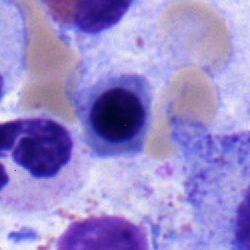

Q: What is the morphological classification of this cell?
A: A nucleated red blood cell.